Brightfield microscopy, 40× oil immersion · bone marrow smear
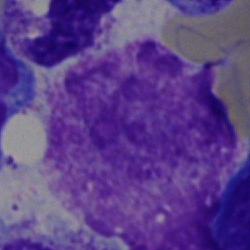The morphological class is artifact.